Bone marrow smear:
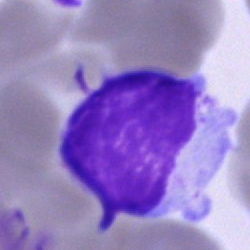
Q: What cell is this?
A: It is a lymphocyte.